250×250 · bone marrow smear · May-Grünwald-Giemsa/Pappenheim stain.
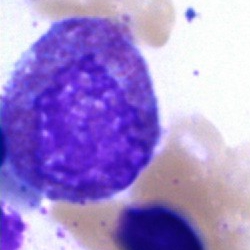

Morphological class = eosinophilic granulocyte.